Bone marrow aspirate smear; May-Grünwald-Giemsa stain
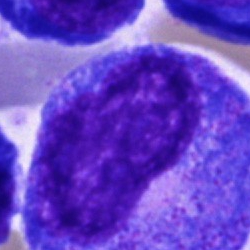
Classification = promyelocyte.